Bone marrow aspirate smear
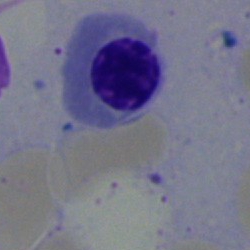

Classification: nucleated red blood cell.